Bone marrow smear; single-cell crop
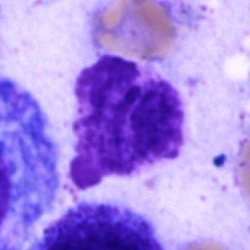
Morphological class — artifact.